Bone marrow aspirate smear; May-Grünwald-Giemsa stain.
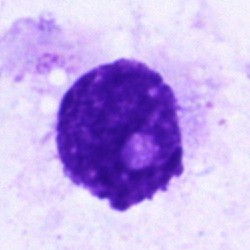Cell type: artifact.